Peripheral blood smear:
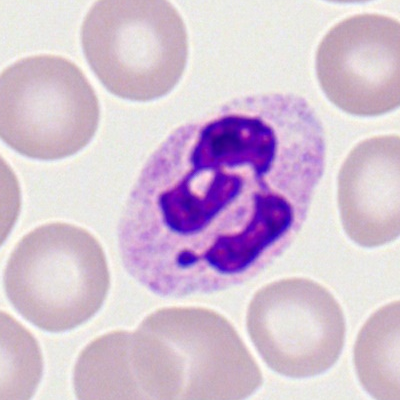
The cell shown is a polymorphonuclear neutrophil.